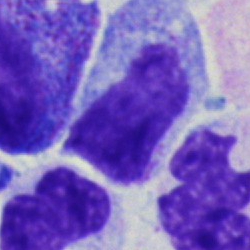 The cell shown is a progranulocyte.